Peripheral blood film. CellaVision DM96
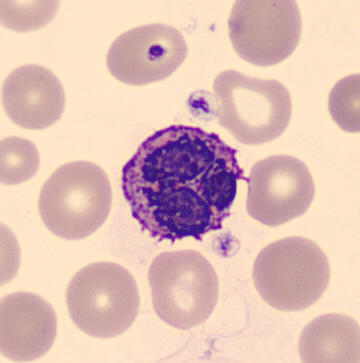Morphology consistent with a basophil.